Bone marrow smear · Pappenheim-stained:
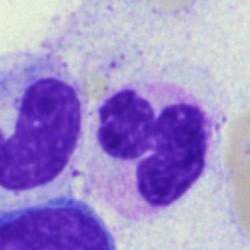

The cell shown is a polymorphonuclear neutrophil.